Bone marrow aspirate smear
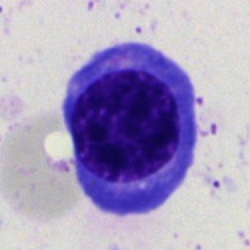 This is a plasmacyte.